May-Grünwald-Giemsa/Pappenheim stain · bone marrow aspirate smear
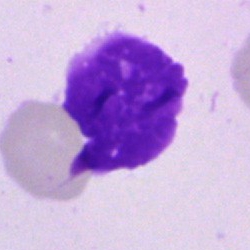

Cell at the center identified as an artefact.